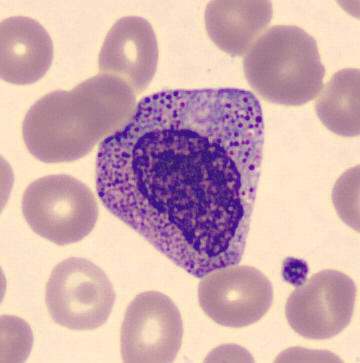

Identified as a myelocyte.

Imaged on a CellaVision DM96 analyser; peripheral blood film; 360 by 363 pixels.